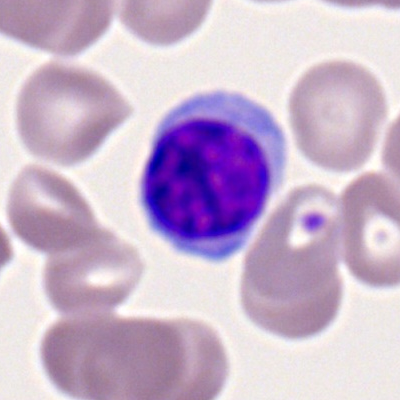Cell — typical lymphocyte.